Bone marrow smear:
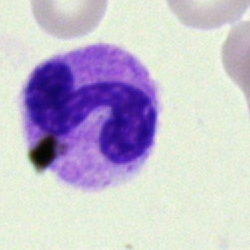

Specimen: bone marrow smear.
Classification: neutrophil (segmented).
Lineage: myeloid.